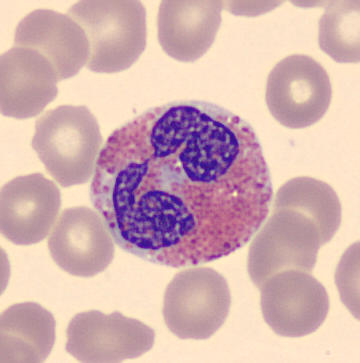Peripheral blood film, cell at the center — eosinophil.